Bone marrow smear · May-Grünwald-Giemsa/Pappenheim stain · single-cell crop
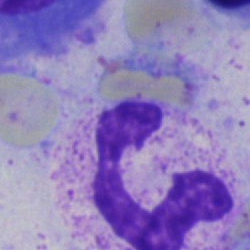

Morphology consistent with a segmented neutrophil.